Bone marrow aspirate smear; 250×250:
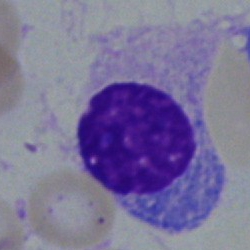 Morphological class: plasmacyte.